Brightfield microscopy, 40× oil immersion; bone marrow aspirate smear — 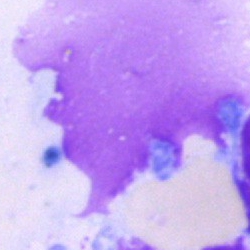
The cell shown is an artifact.